Bone marrow smear:
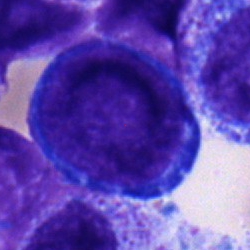
Impression — pronormoblast.